Bone marrow smear; 250×250 — 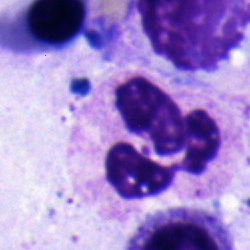 Q: What type of cell is this?
A: It is a segmented neutrophil.